Bone marrow aspirate smear. MGG-stained — 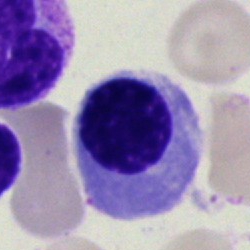 Morphology consistent with a nucleated red cell.